250×250 px · bone marrow aspirate smear — 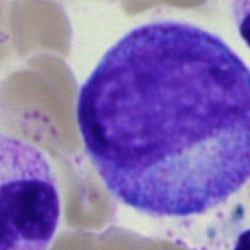
Morphology consistent with a progranulocyte.